Bone marrow smear: 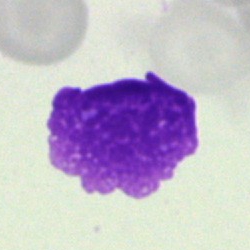An artefact.